Cropped around one cell; bone marrow aspirate smear.
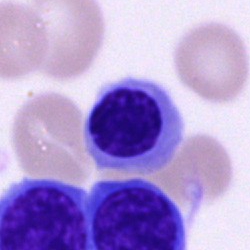 Q: What is the morphological classification of this cell?
A: This is an erythroblast.